Bone marrow smear: 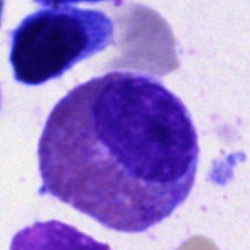 Q: Identify the cell.
A: It is an eosinophilic granulocyte.